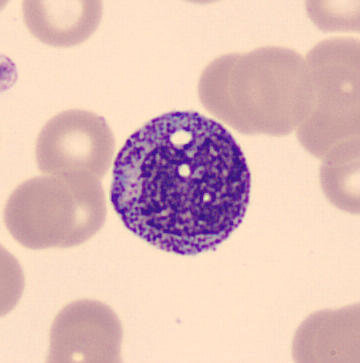
Identified as a myelocyte.
Peripheral blood film; field centered on one cell.